Brightfield, 40× oil-immersion objective. Bone marrow smear.
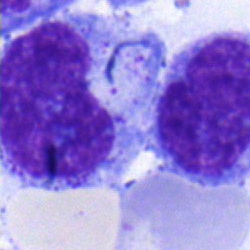The cell shown is a metamyelocyte.